Bone marrow smear:
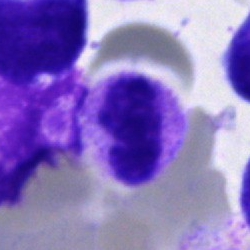Cell type = neutrophil (segmented).